Bone marrow aspirate smear
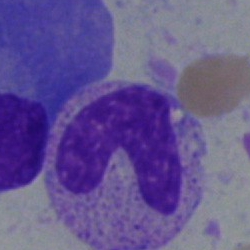
Classification = band-form neutrophil.